Bone marrow smear.
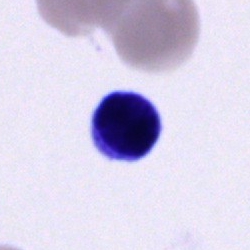
Cell: unidentifiable cell.